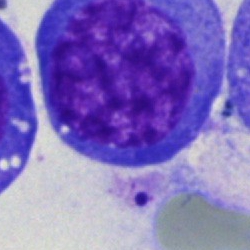 Classification = blast.